Cell of interest centered in the field. Bone marrow smear.
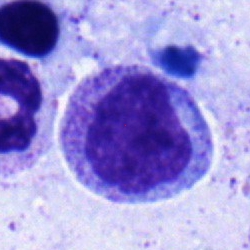Specimen: bone marrow aspirate smear.
Morphological class: myelocyte.